Field centered on one cell · bone marrow smear.
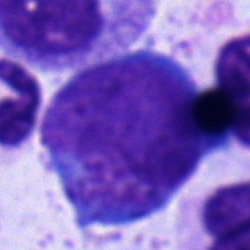

A blast cell.